Bone marrow aspirate smear; May-Grünwald-Giemsa/Pappenheim stain; image size 250×250.
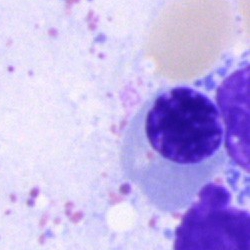 Q: Identify the cell.
A: It is a nucleated red cell.